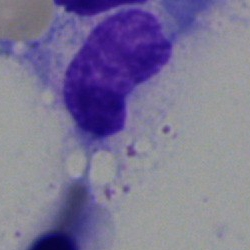Cell type = band-form neutrophil.